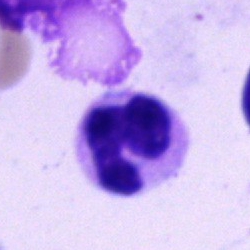

Impression — segmented neutrophil.